Peripheral blood smear; 100× oil immersion
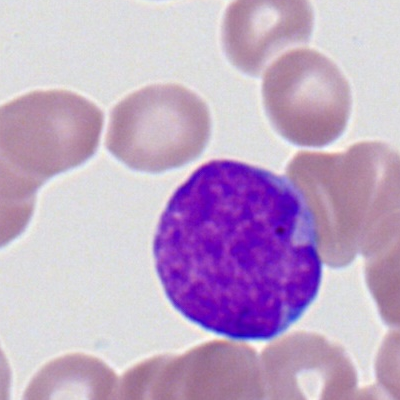Classification = myeloblast.